Bone marrow smear; May-Grünwald-Giemsa stain; brightfield, 40× oil-immersion objective.
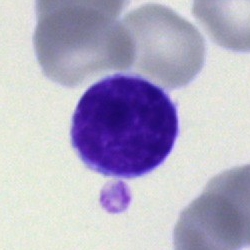

Q: Identify the cell.
A: It is a lymphocyte.